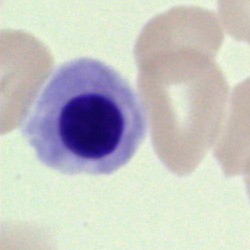Q: What is shown here?
A: This is a normoblast.